Single-cell crop; bone marrow smear: 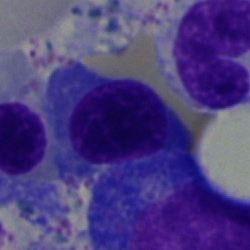
Cell = normoblast.